Bone marrow aspirate smear — 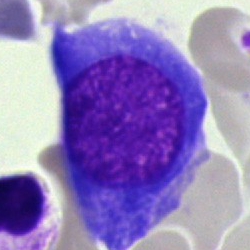
Q: What cell is this?
A: Normoblast.